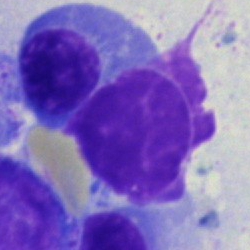 Specimen: bone marrow aspirate smear.
Cell: artifact.